Bone marrow smear — 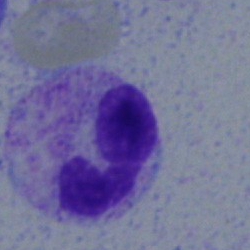

Showing a polymorphonuclear neutrophil.